Bone marrow aspirate smear.
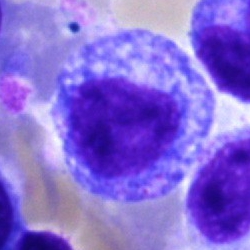Cell at the center identified as a promyelocyte.